May-Grünwald-Giemsa stain. Bone marrow smear
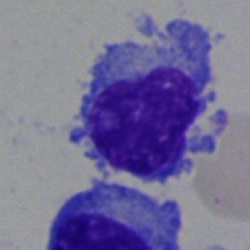 The cell is plasma cell.